Bone marrow aspirate smear; cell of interest centered in the field.
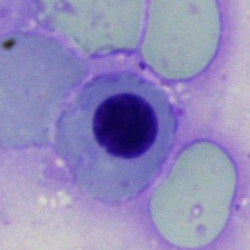Morphological class: nucleated red cell.